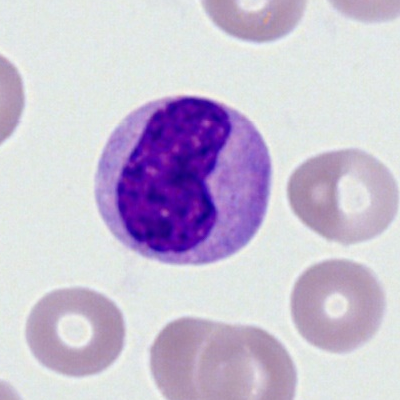
Morphology — stab cell.